Peripheral blood smear — 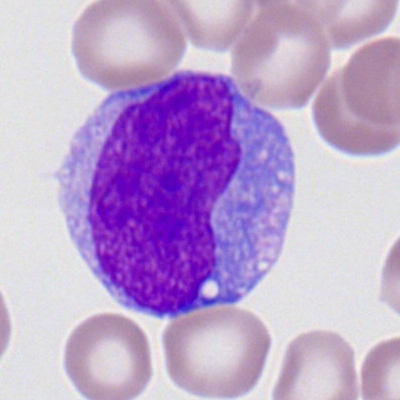Impression — monocyte.